Bone marrow aspirate smear. 40× oil immersion. Image size 250×250:
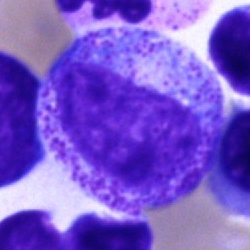

Specimen: bone marrow aspirate smear.
Cell: promyelocyte.
Lineage: myeloid.